Bone marrow aspirate smear · 250 by 250 pixels.
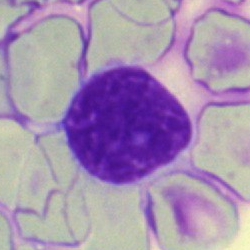

Morphological class — artifact.